Bone marrow aspirate smear: 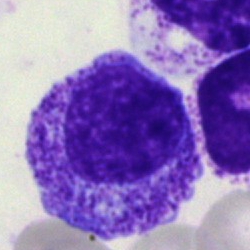{"cell_type": "myelocyte"}